Bone marrow smear: 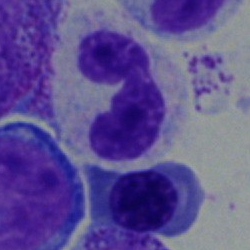The cell shown is a segmented neutrophil.